Bone marrow aspirate smear — 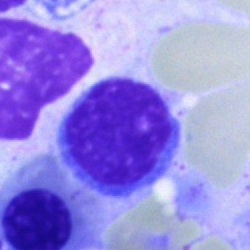 Morphological class = lymphocyte.